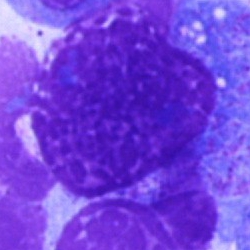 {"cell_type": "artefact"}